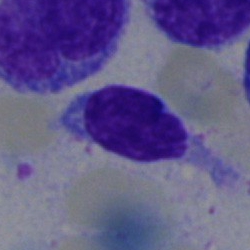

Specimen: bone marrow smear.
Cell type: lymphocyte.
Lineage: lymphoid.